Bone marrow aspirate smear.
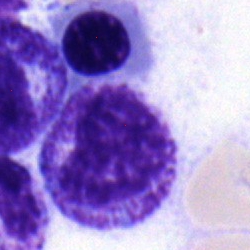Specimen: bone marrow aspirate smear.
Cell: myelocyte.